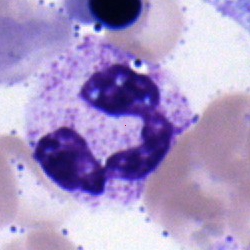
Neutrophil (segmented).